Bone marrow aspirate smear — 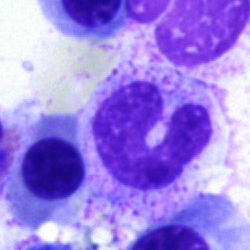The classification is neutrophil (segmented).